Bone marrow aspirate smear — 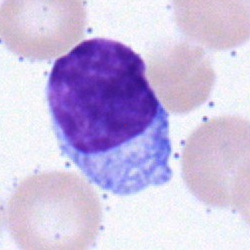{"cell_type": "lymphocyte"}